Field centered on one cell · MGG-stained · bone marrow smear
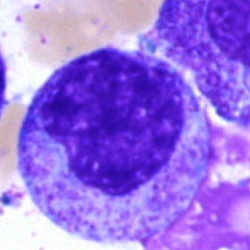 Morphological class: metamyelocyte.